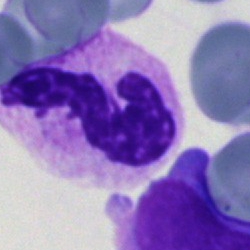

Q: What type of cell is this?
A: This is a segmented neutrophil.